40× oil immersion. Bone marrow aspirate smear:
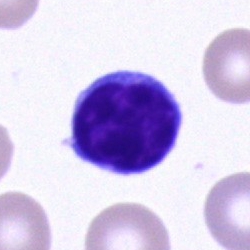

Showing a lymphocyte.